Bone marrow smear — 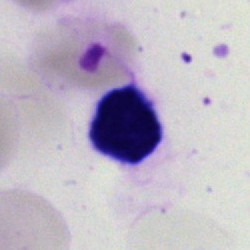
This is an artefact.